Bone marrow smear — 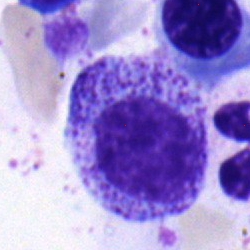 Q: Identify the cell.
A: Myelocyte.